Peripheral blood film. Field centered on one cell. 400×400 px:
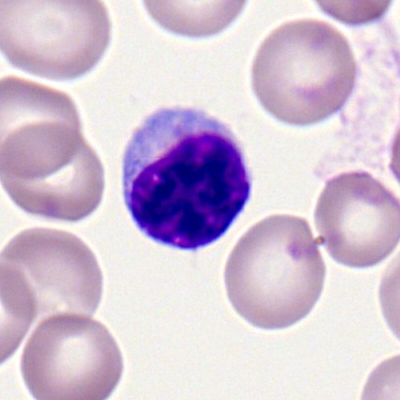
Classification = lymphocyte.